Bone marrow aspirate smear. Cropped around one cell.
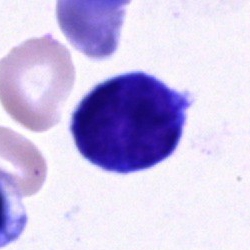Showing a lymphocyte.